Bone marrow smear
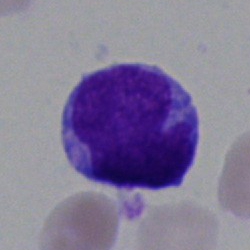

Classification: blast.